Bone marrow smear: 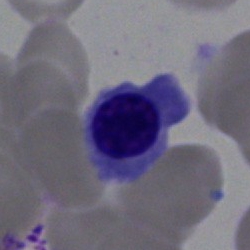Cell type: normoblast.